MGG-stained · bone marrow aspirate smear · image size 250×250: 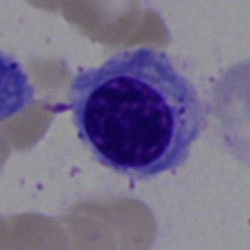
Morphology consistent with a nucleated red cell.